Bone marrow aspirate smear
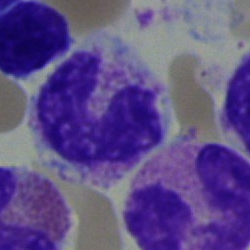
Morphology consistent with a stab cell.